Bone marrow smear — 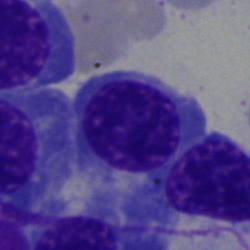

Q: What cell is this?
A: Normoblast.